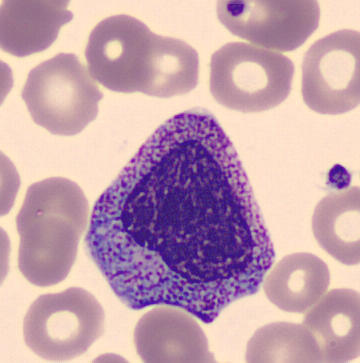Image: Peripheral blood film; image size 360×363; cropped around one cell.
Cell — progranulocyte.